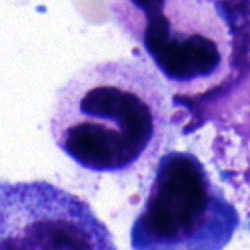
Neutrophil (band).